Bone marrow aspirate smear: 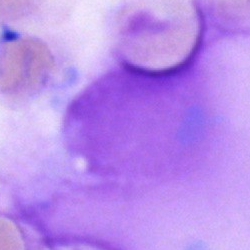
The cell shown is an artefact.